Bone marrow smear — 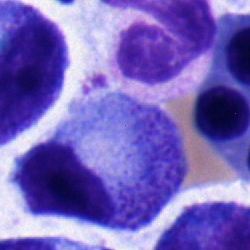 Impression — progranulocyte.